Bone marrow smear: 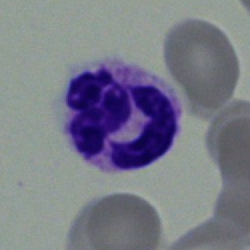

The cell is neutrophil (segmented).